Bone marrow smear:
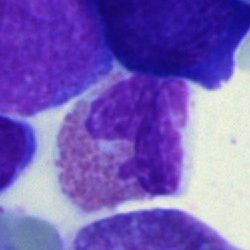Q: Which cell type is shown here?
A: This is an eosinophil.